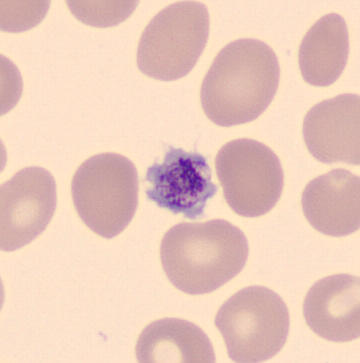
Peripheral blood smear showing a platelet.